Bone marrow aspirate smear — 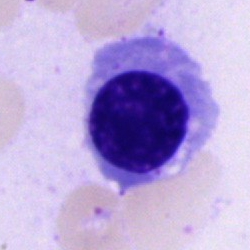
{"cell_type": "nucleated red cell", "lineage": "erythroid"}